Cropped around one cell; bone marrow aspirate smear:
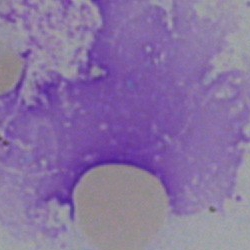 Specimen: bone marrow aspirate smear.
Classification: artifact.